Bone marrow aspirate smear; May-Grünwald-Giemsa/Pappenheim stain; 250×250:
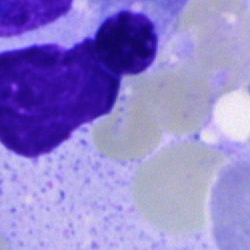 The cell type is artifact.